Image size 250×250; May-Grünwald-Giemsa/Pappenheim stain; bone marrow aspirate smear: 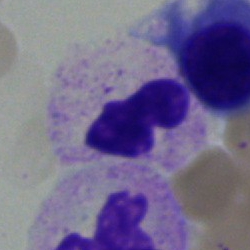
The cell shown is a neutrophil (segmented).